400×400; peripheral blood film.
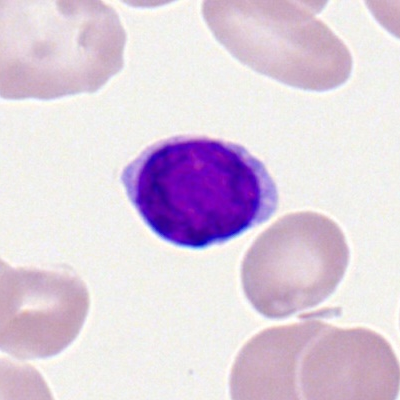

Q: Which cell type is shown here?
A: Typical lymphocyte.